250×250 px; 40× objective, oil immersion; bone marrow smear:
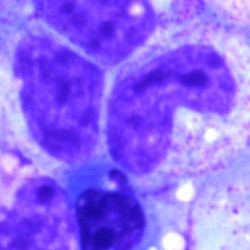Classification: stab cell.